Bone marrow smear — 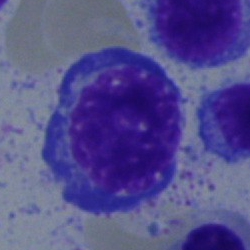

Q: Which cell type is shown here?
A: It is a nucleated red cell.